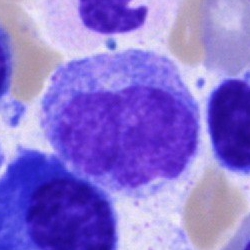This is a monocyte.